Bone marrow smear. 250×250 px
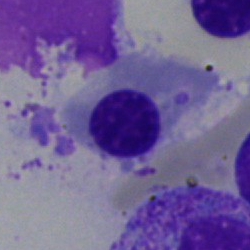

Morphology consistent with a nucleated red cell.